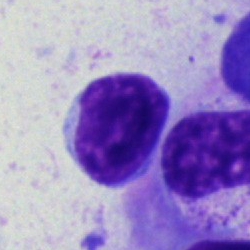

{"cell_type": "lymphocyte", "lineage": "lymphoid"}